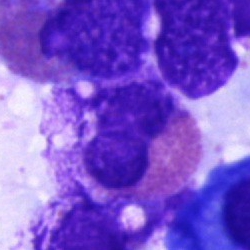 Q: What is shown here?
A: It is an eosinophilic granulocyte.